40× oil immersion. Bone marrow smear:
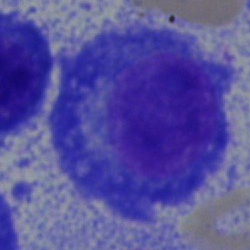
Morphological class: plasma cell.